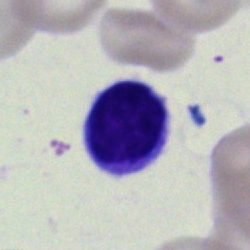 A lymphocyte on a bone marrow smear.